Bone marrow smear: 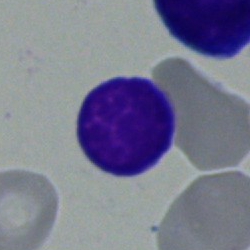
Q: What is the morphological classification of this cell?
A: A lymphocyte.